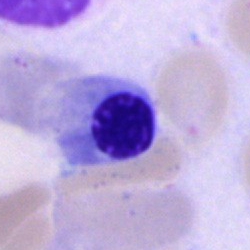Morphology — normoblast.